Bone marrow smear: 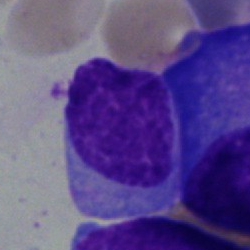Q: Identify the cell.
A: A plasmacyte.